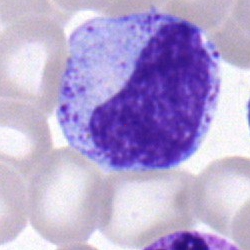Q: What type of cell is this?
A: A metamyelocyte.